Bone marrow smear: 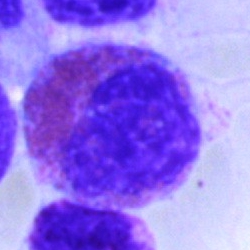 Classification = eosinophilic granulocyte.